Bone marrow aspirate smear:
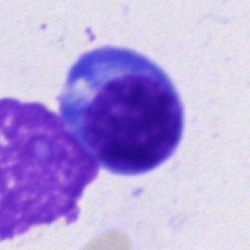
Cell at the center identified as an erythroblast.